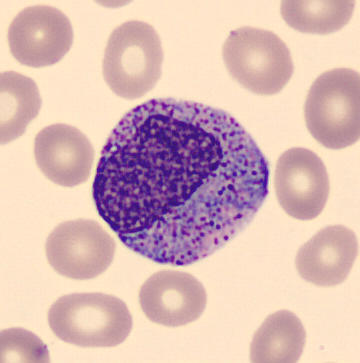
Specimen: peripheral blood film.
Morphological class: promyelocyte.
Lineage: myeloid. Preparation: CellaVision DM96.